Bone marrow smear — 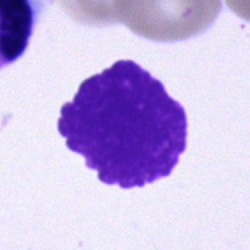Morphology consistent with an artefact.